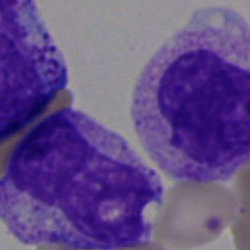

The cell type is metamyelocyte.